250 by 250 pixels · May-Grünwald-Giemsa/Pappenheim stain · bone marrow aspirate smear.
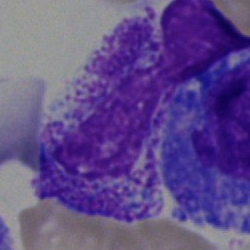

Cell at the center identified as an artifact.